Cell of interest centered in the field; bone marrow smear:
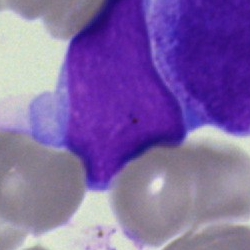 Q: What is shown here?
A: Blast.